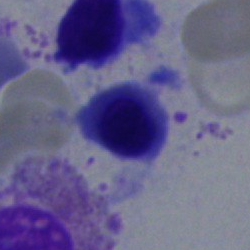
Cell — nucleated red blood cell.